Bone marrow aspirate smear:
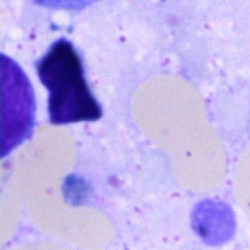The cell shown is an artifact.